Bone marrow aspirate smear — 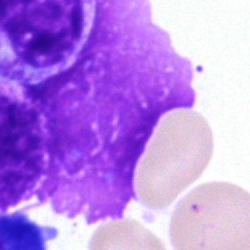
This is an artefact.